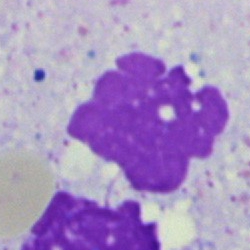

Showing an artefact.